Bone marrow smear — 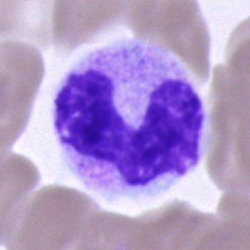Q: Identify the cell.
A: This is a neutrophil (band).